Bone marrow smear; brightfield microscopy, 40× oil immersion: 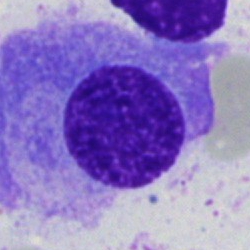
A plasmacyte.